Bone marrow smear. Field centered on one cell.
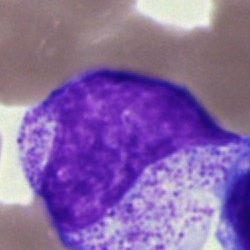
Classification — myelocyte.